Cropped around one cell. Bone marrow aspirate smear: 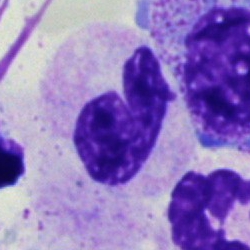

This is a stab cell.